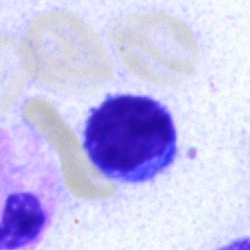Morphology → lymphocyte.